Bone marrow aspirate smear:
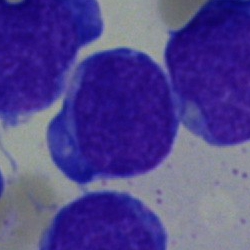 Specimen: bone marrow aspirate smear.
Morphological class: blast cell.